360×363 px; peripheral blood smear; automated cell imaging (CellaVision DM96): 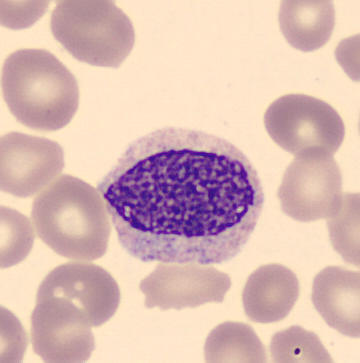 The cell type is metamyelocyte.